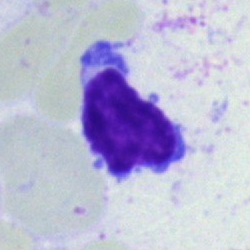
The classification is lymphocyte.